Bone marrow aspirate smear: 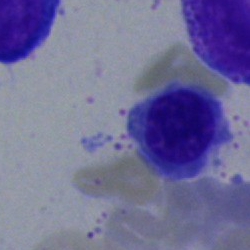 Q: Identify the cell.
A: A lymphocyte.